Bone marrow aspirate smear: 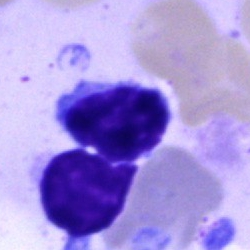

Q: What type of cell is this?
A: This is a lymphocyte.